Bone marrow smear — 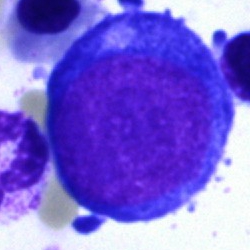
Morphology → pronormoblast.